Peripheral blood film.
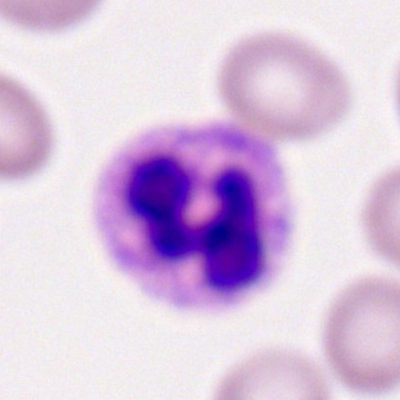Specimen: peripheral blood smear.
Cell type: segmented neutrophil.